Bone marrow aspirate smear — 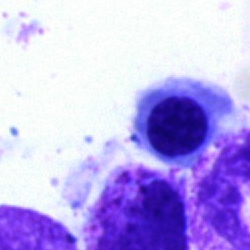

Q: What type of cell is this?
A: This is a nucleated red blood cell.